Brightfield microscopy, 40× oil immersion · cell of interest centered in the field · bone marrow aspirate smear — 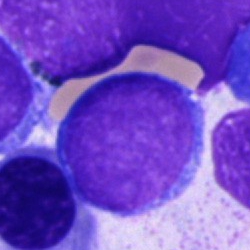

A blast.